Bone marrow aspirate smear:
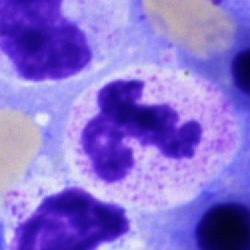Cell at the center identified as a neutrophil (segmented).